Bone marrow aspirate smear. 40× oil immersion:
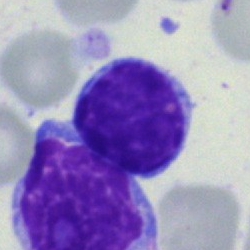

Morphology — lymphocyte.